Bone marrow smear
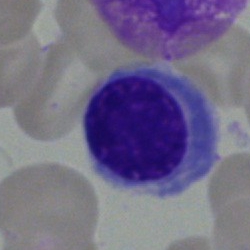 Morphology — plasmacyte.